Bone marrow aspirate smear; single-cell crop; 250×250 — 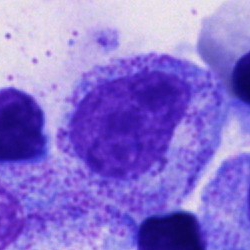Cell = promyelocyte.